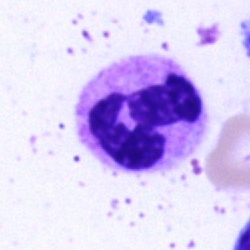Bone marrow smear showing a segmented neutrophil.